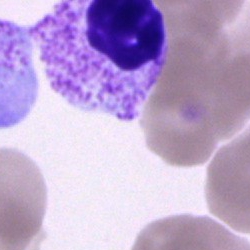 Classification = neutrophil (segmented).